Bone marrow smear. Single-cell crop
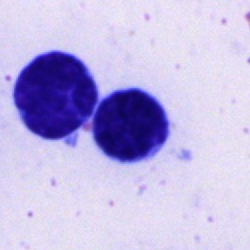

Morphology — lymphocyte.